Peripheral blood smear · image size 400×400 · Romanowsky stain: 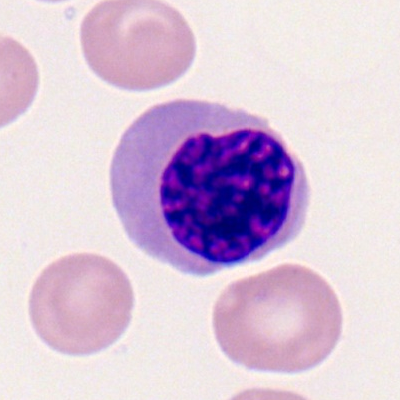 Showing a nucleated red cell.